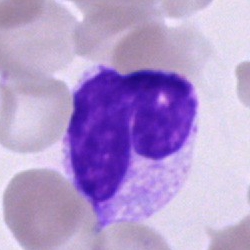The cell type is neutrophil (segmented).